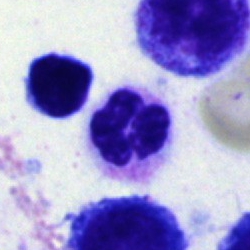

Q: What cell is this?
A: It is a polymorphonuclear neutrophil.